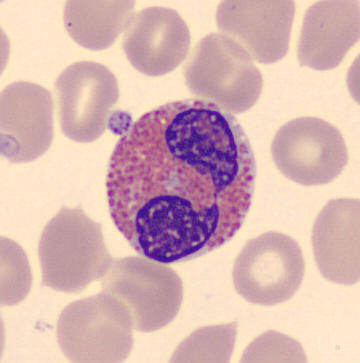 An eosinophil on a peripheral blood smear.